Bone marrow aspirate smear.
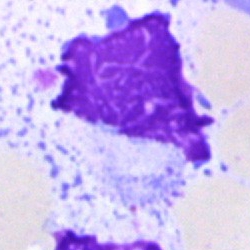

Q: What is shown here?
A: Artifact.